Field centered on one cell; peripheral blood smear.
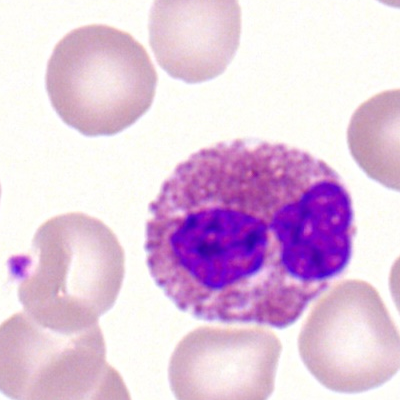

This is an eosinophilic granulocyte.